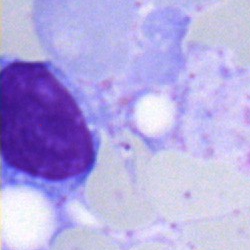Classification: lymphocyte.